Bone marrow smear — 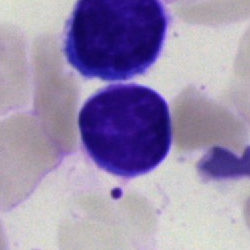
Q: What is the morphological classification of this cell?
A: Lymphocyte.